Bone marrow aspirate smear; May-Grünwald-Giemsa stain:
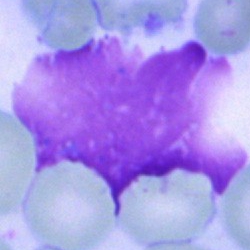
Showing an artefact.